Bone marrow smear
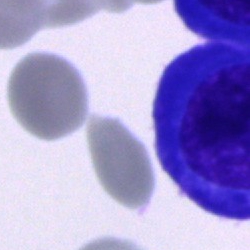{"cell_type": "plasma cell", "lineage": "lymphoid"}